Bone marrow smear
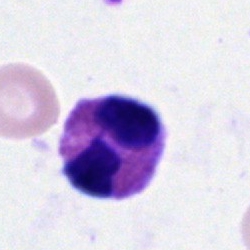 Morphology → polymorphonuclear neutrophil.